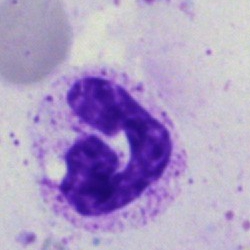 Q: Which cell type is shown here?
A: Polymorphonuclear neutrophil.